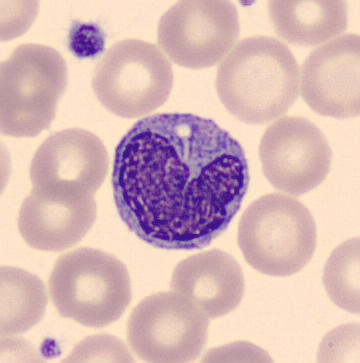 Q: What type of cell is this?
A: A monocyte.

Acquisition: Image size 360×363; peripheral blood film.